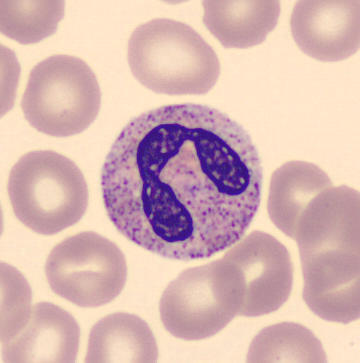
Q: What is this?
A: This is a neutrophil (segmented).